Bone marrow smear.
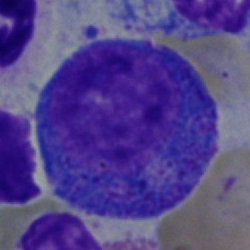
{"cell_type": "progranulocyte"}